Bone marrow smear — 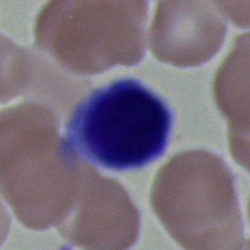 This is a lymphocyte.